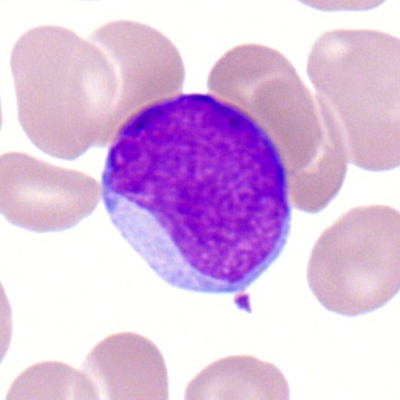

Myeloblast.